Bone marrow aspirate smear. Image size 250×250. May-Grünwald-Giemsa/Pappenheim stain: 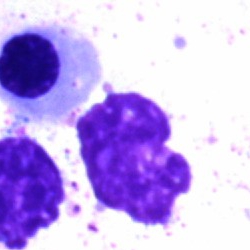

Q: What is shown here?
A: An artifact.